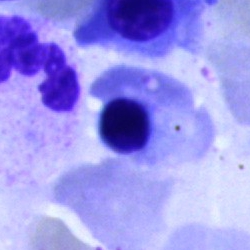 Q: What is shown here?
A: It is a normoblast.